Bone marrow aspirate smear:
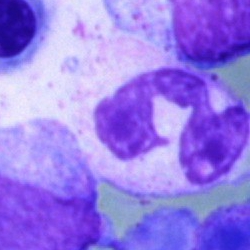
Specimen: bone marrow aspirate smear.
Cell: polymorphonuclear neutrophil.
Lineage: myeloid.